Bone marrow smear — 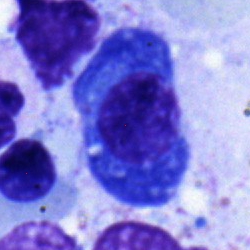
Cell type: plasmacyte.